Bone marrow aspirate smear; cropped around one cell: 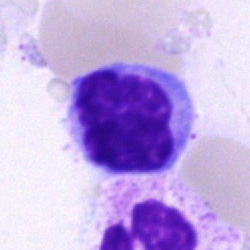
Morphology — lymphocyte.